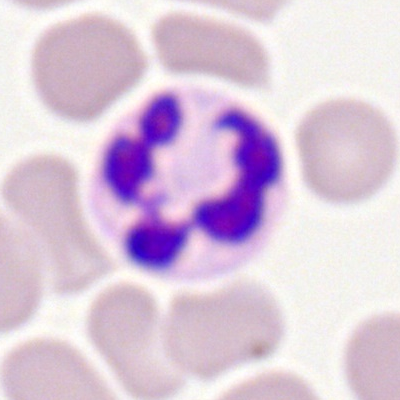 Q: Which cell type is shown here?
A: A segmented neutrophil.